Field centered on one cell · bone marrow aspirate smear — 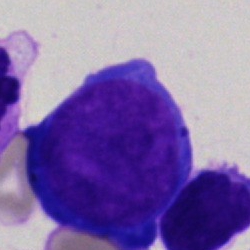 Specimen: bone marrow smear.
Cell type: pronormoblast.